Bone marrow smear: 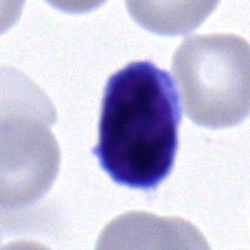

Cell — lymphocyte.